Bone marrow aspirate smear · 40× oil immersion · May-Grünwald-Giemsa stain:
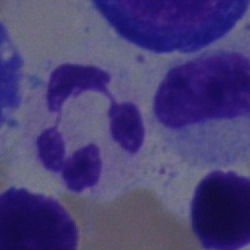 The morphological class is polymorphonuclear neutrophil.